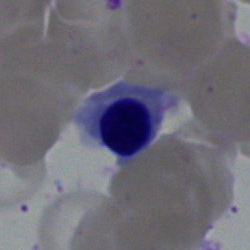 Morphological class = nucleated red blood cell.